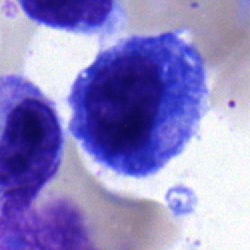

Bone marrow aspirate smear, cell at the center — myelocyte.